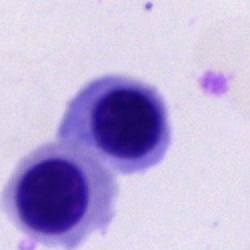

This is a nucleated red cell.